Bone marrow smear; May-Grünwald-Giemsa stain; cropped around one cell.
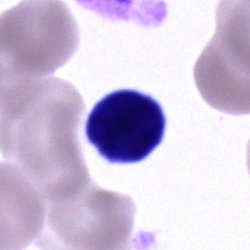Q: What is the morphological classification of this cell?
A: This is an unidentifiable cell.